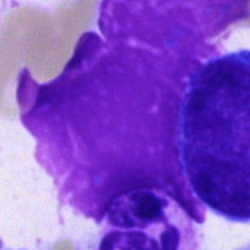

Specimen: bone marrow aspirate smear.
Morphological class: artefact.